Brightfield, 40× oil-immersion objective. Bone marrow smear. May-Grünwald-Giemsa/Pappenheim stain — 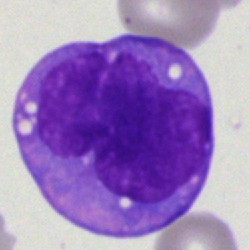
Cell at the center identified as a blast.